Peripheral blood film: 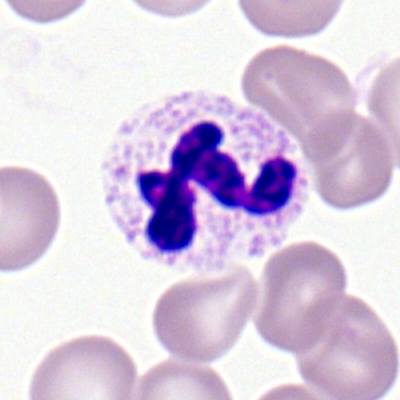 The cell shown is a polymorphonuclear neutrophil.